Bone marrow aspirate smear — 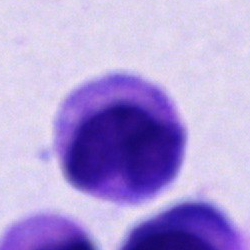

Impression → unidentifiable cell.